Pappenheim-stained. Bone marrow aspirate smear. Brightfield microscopy, 40× oil immersion — 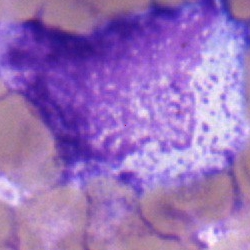

Morphology consistent with a myelocyte.